Pappenheim-stained. Bone marrow aspirate smear
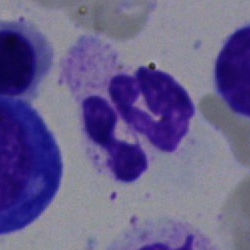
Impression — segmented neutrophil.